Image size 250×250; Pappenheim-stained; bone marrow aspirate smear:
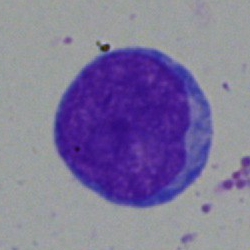 {"cell_type": "blast cell"}